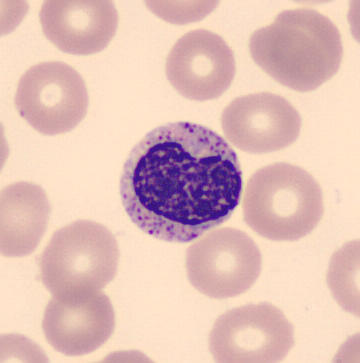
{"cell_type": "metamyelocyte", "lineage": "myeloid"}